Bone marrow smear.
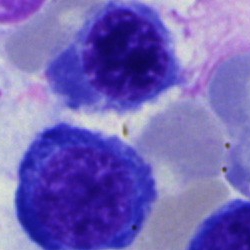

Showing a nucleated red blood cell.